Bone marrow smear:
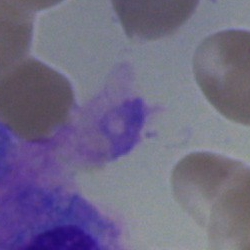
Morphological class — artifact.